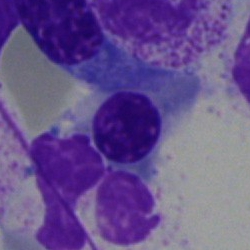

Morphology → erythroblast.